May-Grünwald-Giemsa stain · bone marrow smear · cropped around one cell:
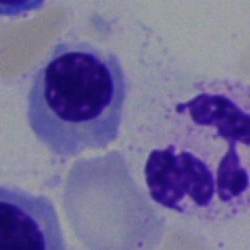This is a neutrophil (segmented).